Bone marrow smear.
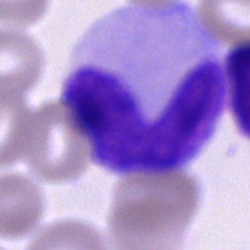The cell is unidentifiable cell.